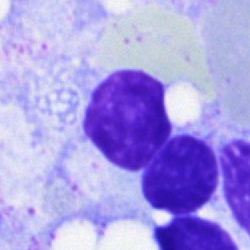

Specimen: bone marrow aspirate smear.
Cell type: artefact.